250×250 · bone marrow aspirate smear · field centered on one cell:
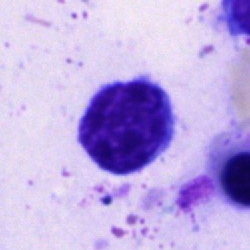A lymphocyte.